Peripheral blood film — 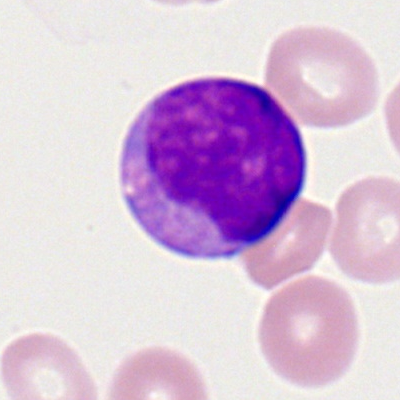 Specimen: peripheral blood smear.
Cell type: lymphocyte.
Lineage: lymphoid.